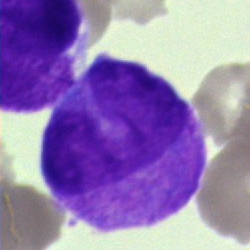 Bone marrow smear showing a blast cell.